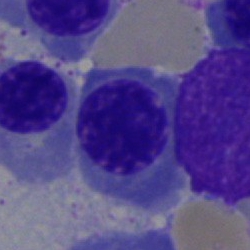
Bone marrow smear showing a normoblast.